Bone marrow smear; single-cell crop.
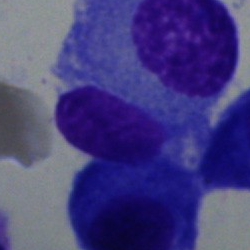Plasmacyte.